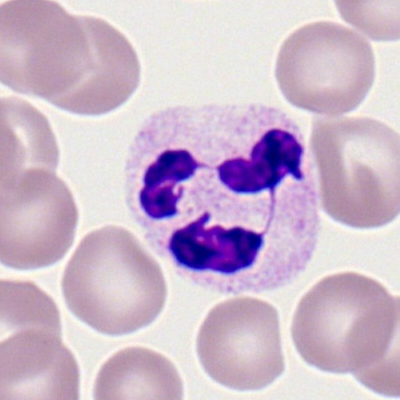The classification is segmented neutrophil.